Bone marrow aspirate smear · cell of interest centered in the field · 250×250 px: 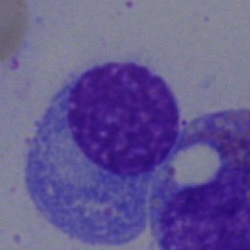 Q: Identify the cell.
A: Plasmacyte.